Bone marrow aspirate smear: 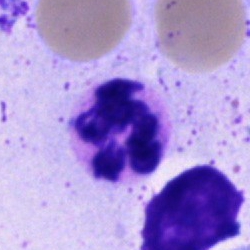A polymorphonuclear neutrophil.